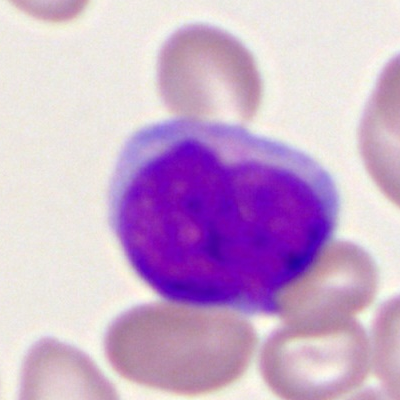 The cell is myeloid blast.